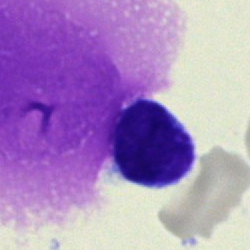

Impression → lymphocyte.